Bone marrow smear: 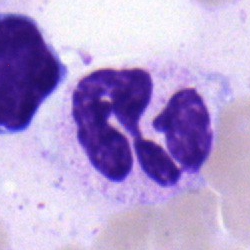
{"cell_type": "neutrophil (segmented)", "lineage": "myeloid"}